Bone marrow aspirate smear: 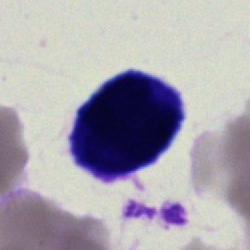
{"cell_type": "artefact"}